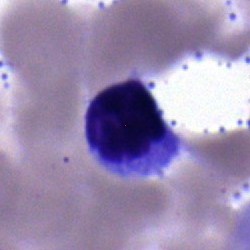Specimen: bone marrow smear.
Cell: lymphocyte.